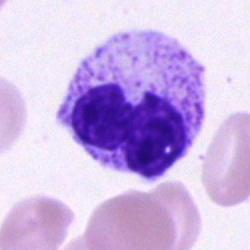 Specimen: bone marrow aspirate smear.
Cell: segmented neutrophil.